Single-cell crop; bone marrow smear: 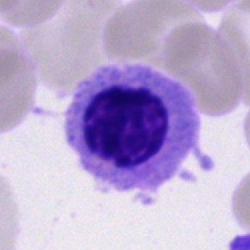 Q: What cell is this?
A: This is an erythroblast.